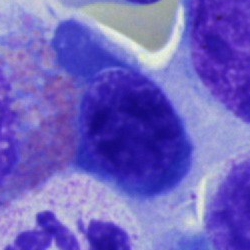 Showing a nucleated red cell.